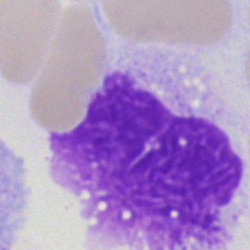 Artifact.